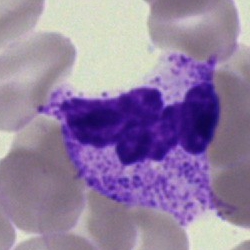A segmented neutrophil on a bone marrow smear.